Romanowsky-stained; peripheral blood smear; cell of interest centered in the field.
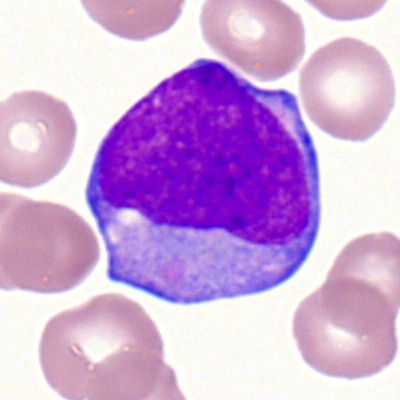Showing a myeloid blast.